Bone marrow aspirate smear — 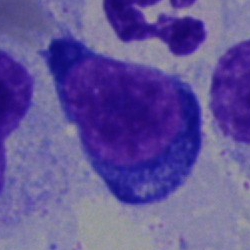 The cell is pronormoblast.